Bone marrow smear; image size 250×250; field centered on one cell — 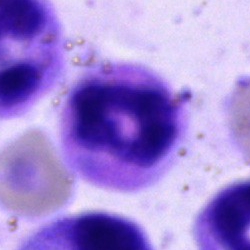

The classification is neutrophil (segmented).